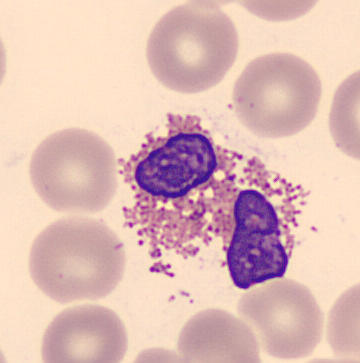This is an eosinophil.
Peripheral blood smear. Automated cell imaging (CellaVision DM96). May-Grünwald-Giemsa-stained.